Bone marrow smear · cell of interest centered in the field.
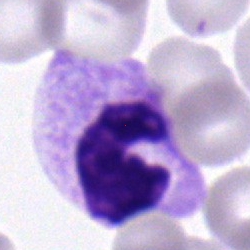 Morphology — band-form neutrophil.